Bone marrow smear: 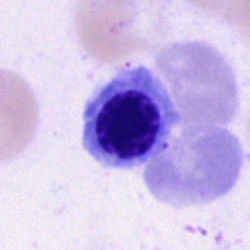 Showing a normoblast.